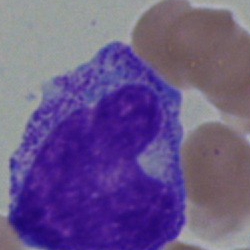 The cell shown is a promyelocyte.